Bone marrow smear; cropped around one cell.
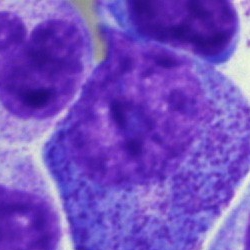The cell is promyelocyte.